Bone marrow aspirate smear — 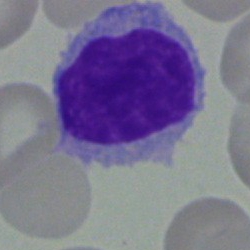This is a lymphocyte.